Bone marrow smear.
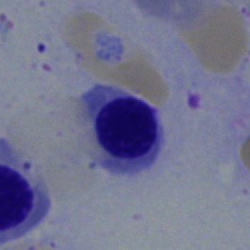{"cell_type": "nucleated red blood cell", "lineage": "erythroid"}